Peripheral blood film — 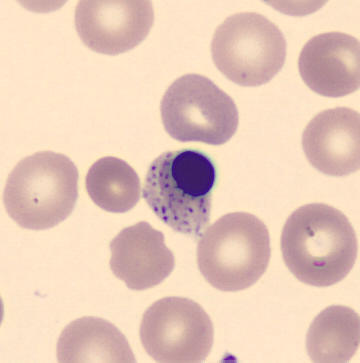

Q: Identify the cell.
A: Normoblast.